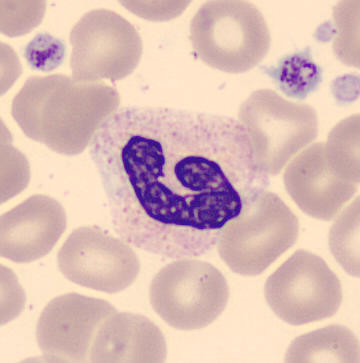

Cell type — stab cell.